Bone marrow aspirate smear
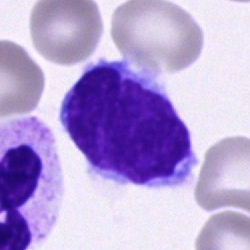Specimen: bone marrow smear.
Morphological class: lymphocyte.